Bone marrow smear; Pappenheim-stained
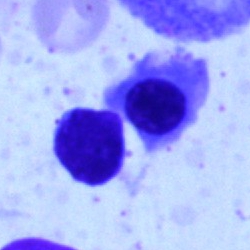 {"cell_type": "band-form neutrophil"}